250 by 250 pixels; Pappenheim-stained; bone marrow smear:
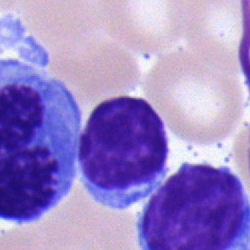
Lymphocyte.